Bone marrow smear. 40× oil immersion
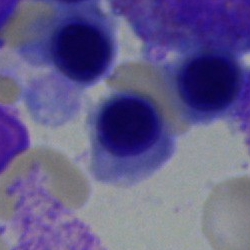 Q: What is shown here?
A: It is a nucleated red blood cell.